Bone marrow aspirate smear. Single-cell crop — 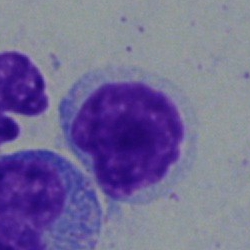
Morphological class: lymphocyte.